May-Grünwald-Giemsa stain. Bone marrow aspirate smear: 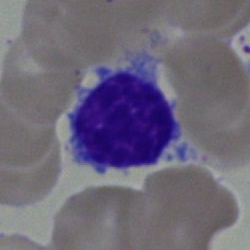A lymphocyte.